Bone marrow aspirate smear
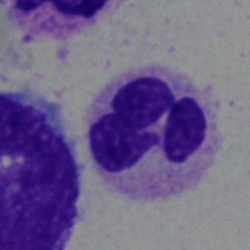
Showing a polymorphonuclear neutrophil.